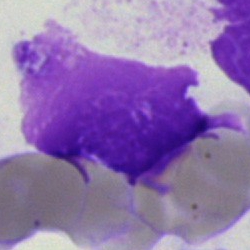 {"cell_type": "artifact"}